Peripheral blood smear; 100× oil immersion; 400×400
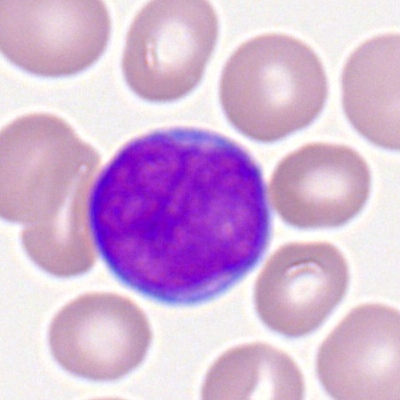

Morphology consistent with a myeloid blast.